Bone marrow aspirate smear; Pappenheim-stained:
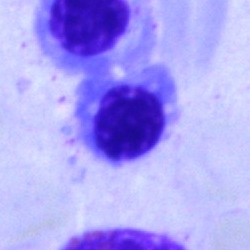 Impression → nucleated red blood cell.